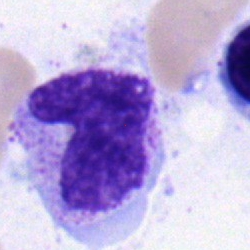This is a neutrophil (band).